Bone marrow aspirate smear:
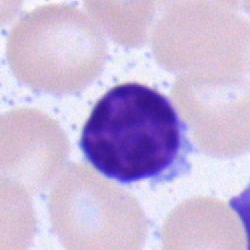Q: Which cell type is shown here?
A: It is a lymphocyte.